Bone marrow smear: 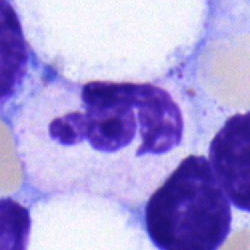 Q: What type of cell is this?
A: Segmented neutrophil.